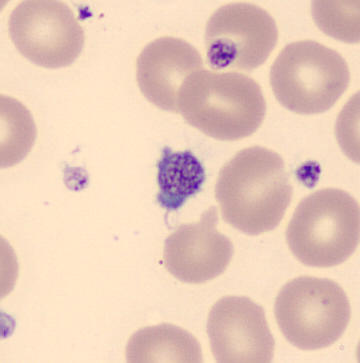
Q: What is this?
A: It is a platelet (thrombocyte).